Bone marrow aspirate smear · single-cell crop — 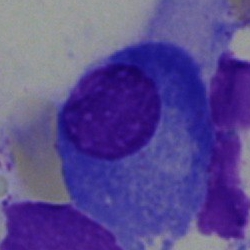The classification is plasmacyte.